Image size 250×250 · bone marrow smear · May-Grünwald-Giemsa/Pappenheim stain.
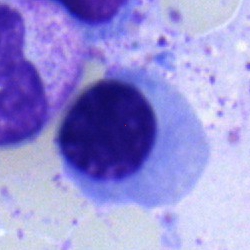The cell type is nucleated red cell.